Bone marrow aspirate smear: 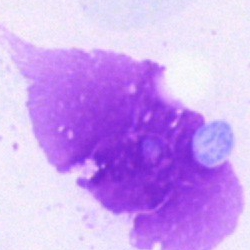 Morphology consistent with an artefact.